Brightfield, 40× oil-immersion objective; bone marrow aspirate smear
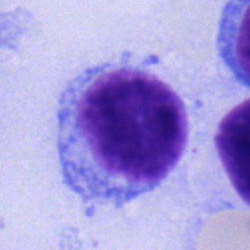Morphological class — lymphocyte.